Bone marrow smear. Field centered on one cell
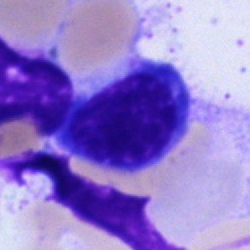

Classification = lymphocyte.